Peripheral blood film.
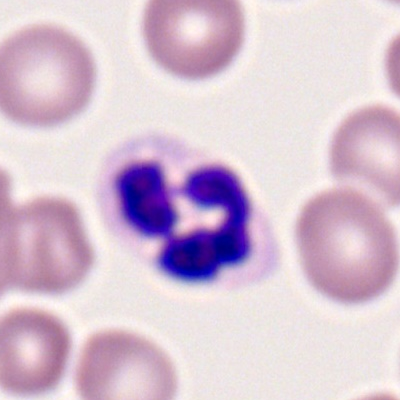Specimen: peripheral blood smear.
Classification: segmented neutrophil.
Lineage: myeloid.